Bone marrow aspirate smear.
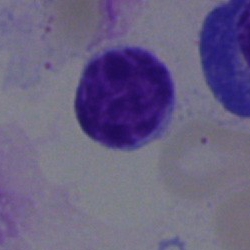 Q: What cell is this?
A: It is a lymphocyte.